Bone marrow smear — 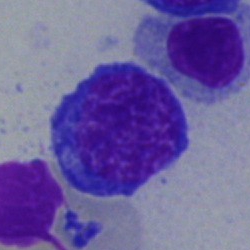{"cell_type": "nucleated red blood cell"}